Bone marrow aspirate smear
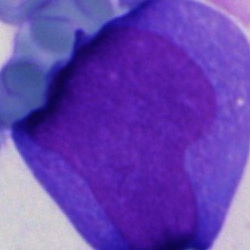The cell shown is a blast.